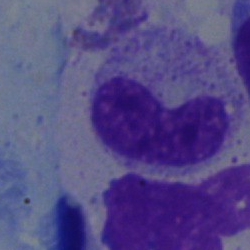
Q: Which cell type is shown here?
A: A stab cell.